250×250 px; bone marrow aspirate smear — 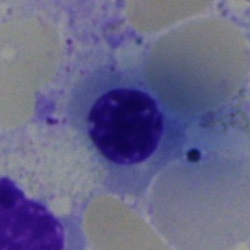 The classification is nucleated red blood cell.